Bone marrow aspirate smear
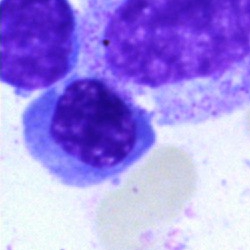Q: What cell is this?
A: It is an erythroblast.